Peripheral blood smear.
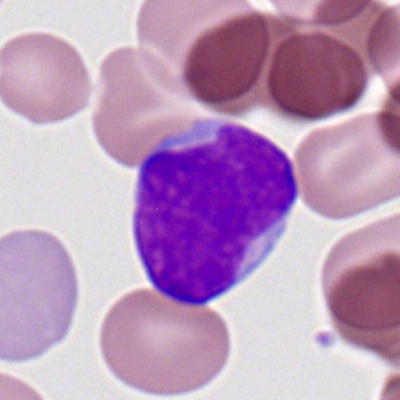

Q: What is the morphological classification of this cell?
A: It is a myeloid blast.